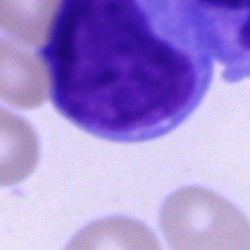
Cell at the center identified as a blast.